Bone marrow aspirate smear:
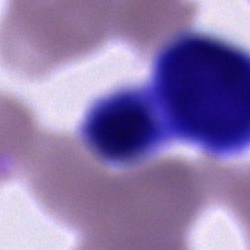
Cell = unidentifiable cell.